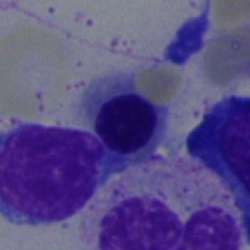

Impression → nucleated red blood cell.